Image size 250×250; bone marrow aspirate smear: 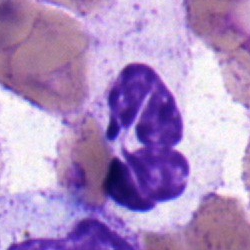
Q: Which cell type is shown here?
A: Segmented neutrophil.